Bone marrow aspirate smear — 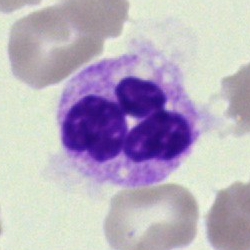

Cell = segmented neutrophil.